Bone marrow aspirate smear. Field centered on one cell: 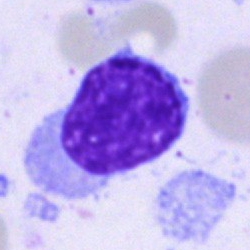

Cell at the center identified as a lymphocyte.